Bone marrow smear. May-Grünwald-Giemsa/Pappenheim stain
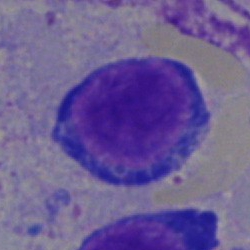
Proerythroblast.